Bone marrow aspirate smear; 250 by 250 pixels — 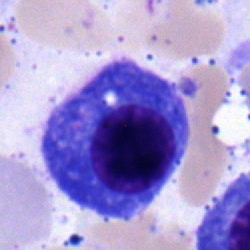 A plasma cell.